Brightfield, 40× oil-immersion objective · bone marrow aspirate smear — 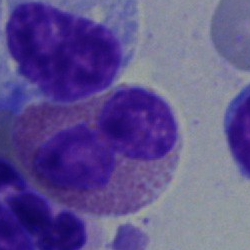 Impression → eosinophilic granulocyte.